250×250; bone marrow smear — 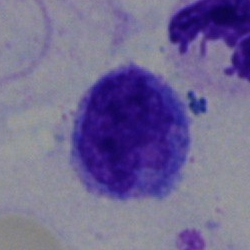This is a lymphocyte.